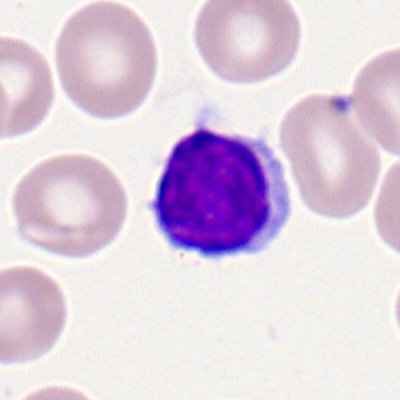

Specimen: peripheral blood film.
Cell type: typical lymphocyte.
Lineage: lymphoid.